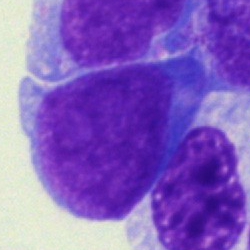Impression — blast cell.